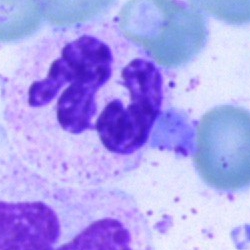 The cell shown is a segmented neutrophil.